Bone marrow smear.
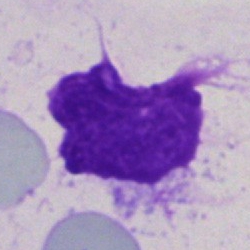 The cell shown is an artifact.